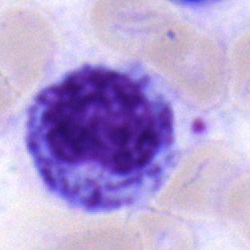Showing a myelocyte.